May-Grünwald-Giemsa/Pappenheim stain; bone marrow aspirate smear: 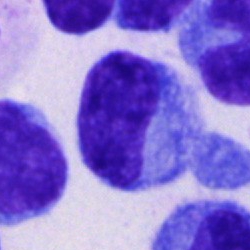 Impression — plasma cell.